250×250. Bone marrow smear — 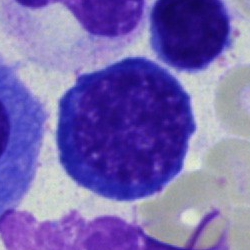{"cell_type": "nucleated red cell"}